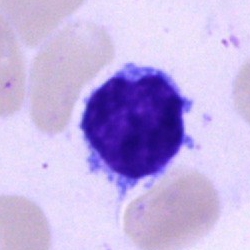Specimen: bone marrow aspirate smear.
Classification: lymphocyte.
Lineage: lymphoid.